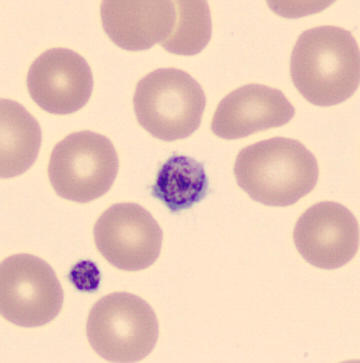Image: Peripheral blood smear.

Cell type = thrombocyte.